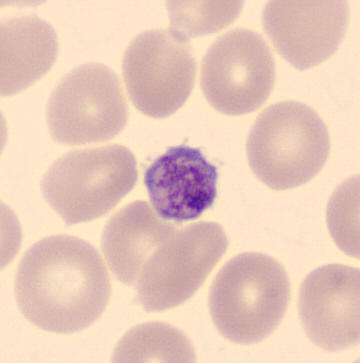 Cell type — thrombocyte.

MGG-stained · peripheral blood smear.